Field centered on one cell · brightfield microscopy, 40× oil immersion · bone marrow aspirate smear.
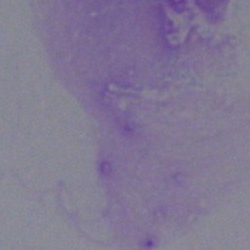{"cell_type": "artefact"}